Bone marrow smear: 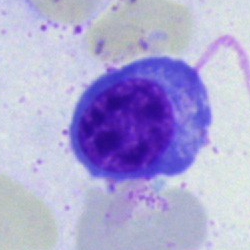 Cell — nucleated red cell.